Bone marrow smear. 250×250.
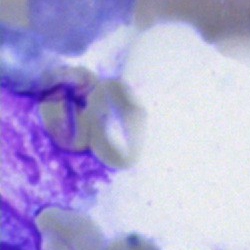 The cell type is artifact.